Image size 250×250. 40× objective, oil immersion. Bone marrow aspirate smear — 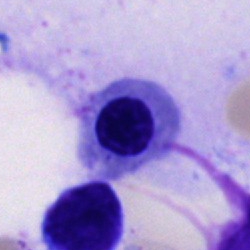
Normoblast.